Bone marrow aspirate smear. 40× oil immersion: 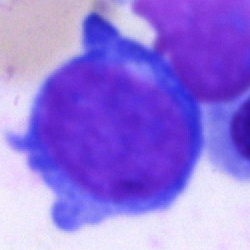A proerythroblast.